Bone marrow smear
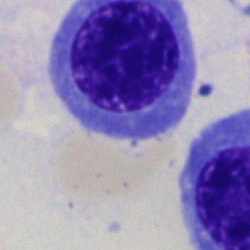Classification: nucleated red cell.